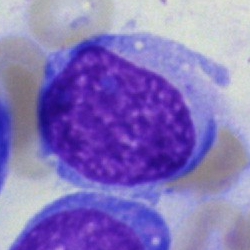 Cell at the center identified as a blast.